Bone marrow smear. May-Grünwald-Giemsa stain — 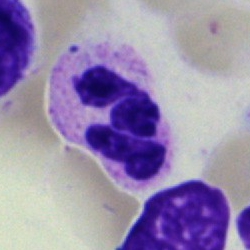Specimen: bone marrow smear.
Classification: segmented neutrophil.
Lineage: myeloid.